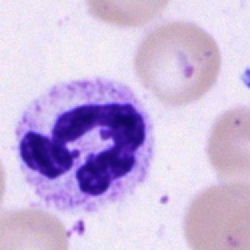Specimen: bone marrow aspirate smear.
Cell type: neutrophil (segmented).
Lineage: myeloid.